Bone marrow aspirate smear:
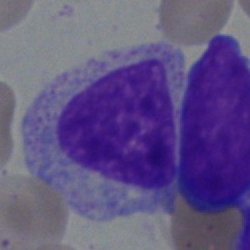Impression → myelocyte.